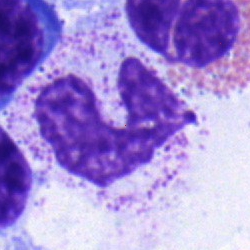Q: What is the morphological classification of this cell?
A: Band-form neutrophil.